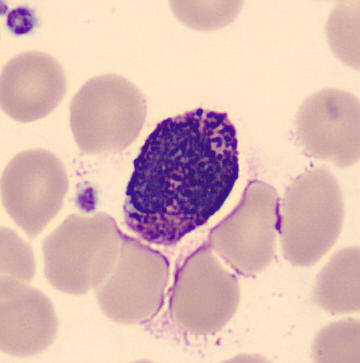Showing a basophil.

Cropped around one cell. Peripheral blood smear.